100× oil immersion, 14.14 px/µm. Peripheral blood film — 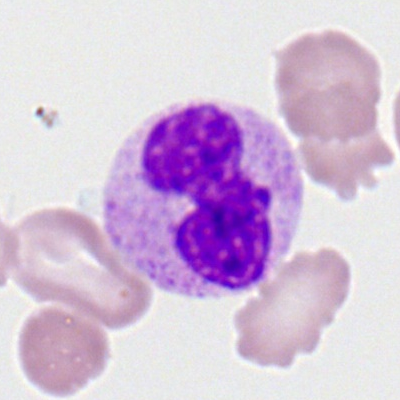 This is a monocyte.